Bone marrow smear · cropped around one cell · 250×250
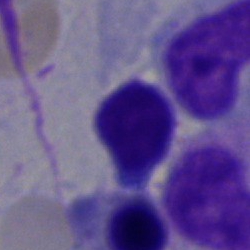
Specimen: bone marrow smear.
Classification: lymphocyte.